250×250 · bone marrow smear — 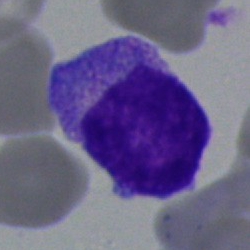

A blast.